Bone marrow aspirate smear — 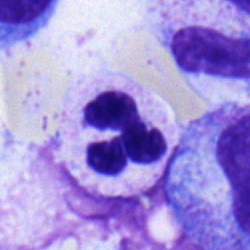 The cell shown is a neutrophil (segmented).